Peripheral blood film; 400×400
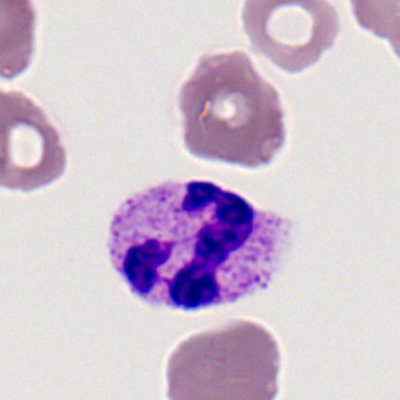
Specimen: peripheral blood film.
Cell type: polymorphonuclear neutrophil.
Lineage: myeloid.